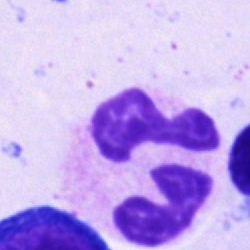 Classification — polymorphonuclear neutrophil.